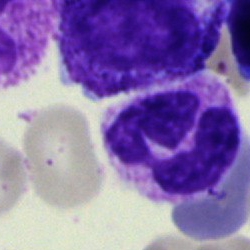 This is a segmented neutrophil.